Field centered on one cell. Bone marrow aspirate smear. 250×250 — 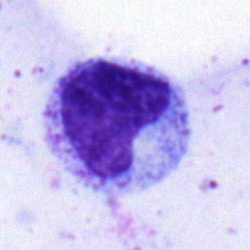
Morphology — myelocyte.